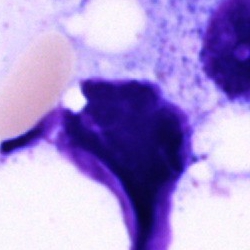 This is an artefact.